Bone marrow aspirate smear.
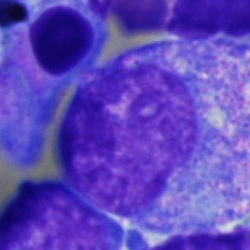 Q: What is shown here?
A: It is a promyelocyte.